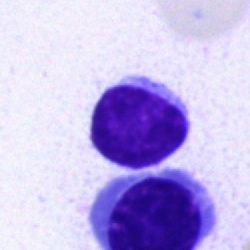
Classification: lymphocyte.